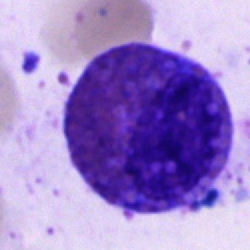 Single-cell crop from a bone marrow smear: eosinophil.